Bone marrow aspirate smear: 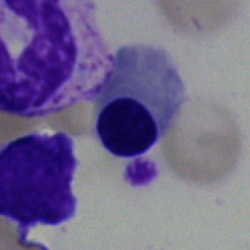
A nucleated red blood cell.